Peripheral blood film: 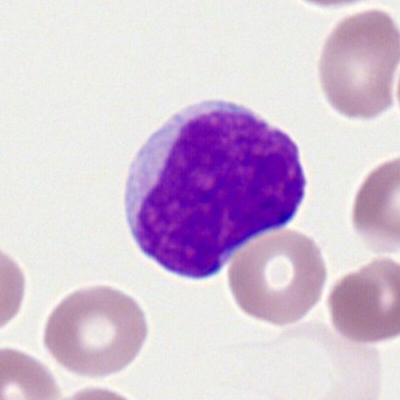

The cell type is myeloblast.